Single-cell crop; bone marrow aspirate smear:
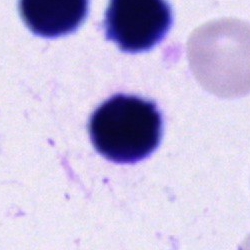

Morphological class: unidentifiable cell.